Bone marrow aspirate smear:
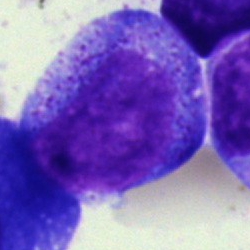 Promyelocyte.